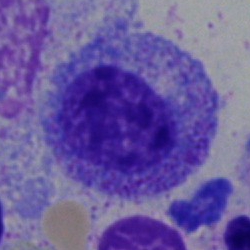Cell type — promyelocyte.